Bone marrow aspirate smear — 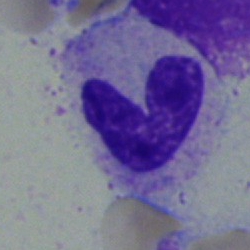

Morphology consistent with a band neutrophil.